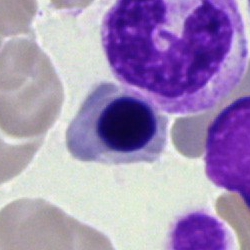Specimen: bone marrow aspirate smear.
Cell: nucleated red blood cell.
Lineage: erythroid.